Bone marrow smear · field centered on one cell
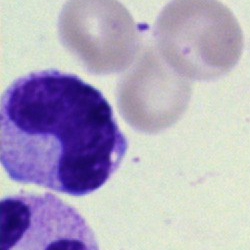Q: What type of cell is this?
A: It is a band-form neutrophil.